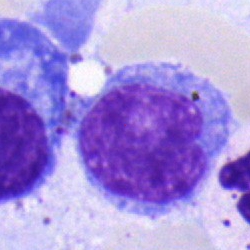Morphology → monocyte.